Bone marrow aspirate smear:
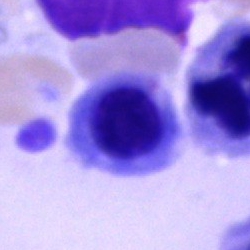
Specimen: bone marrow smear.
Morphological class: normoblast.